Bone marrow smear · single-cell crop:
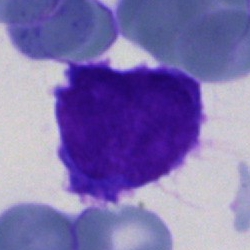

Blast.